Peripheral blood smear:
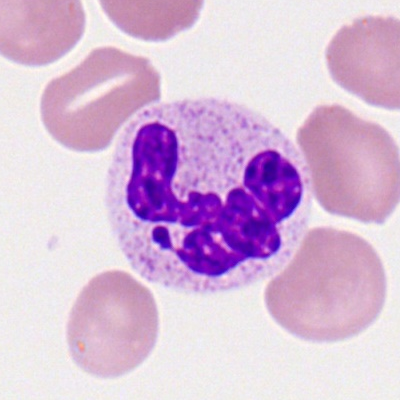The morphological class is segmented neutrophil.